250 by 250 pixels · bone marrow smear: 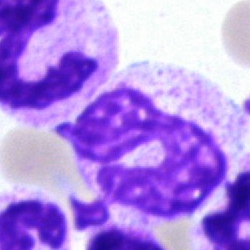

Morphology consistent with an artifact.